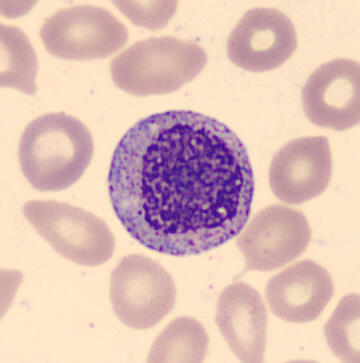
Morphology consistent with a myelocyte. Peripheral blood smear.